Bone marrow smear — 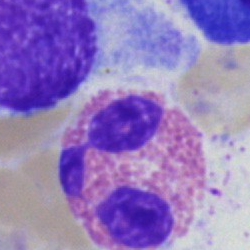
Cell at the center identified as an eosinophilic granulocyte.